Bone marrow smear: 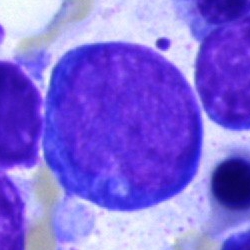

Q: What cell is this?
A: A pronormoblast.